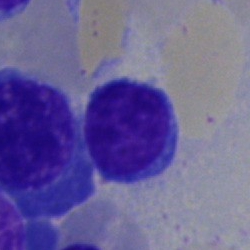
Cell type: lymphocyte.